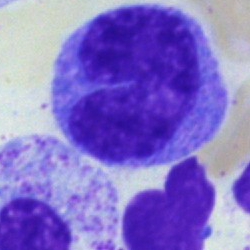
Classification = monocyte.